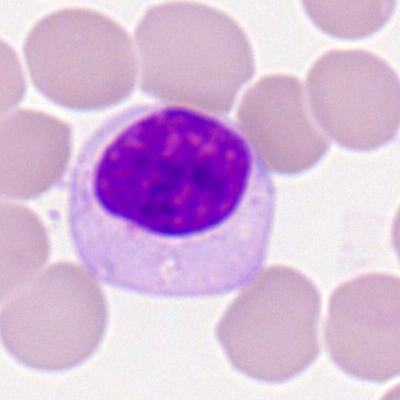

This is a lymphocyte.